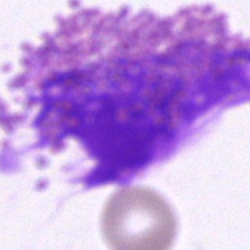

Impression — eosinophilic granulocyte.